Bone marrow smear. 40× oil immersion:
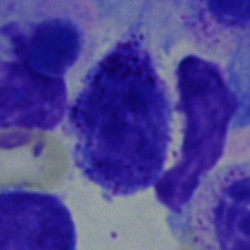Myelocyte.